Bone marrow smear
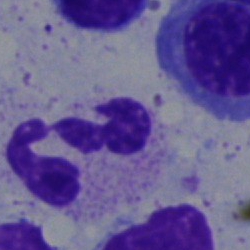Morphological class: neutrophil (segmented).